Pappenheim-stained; bone marrow smear:
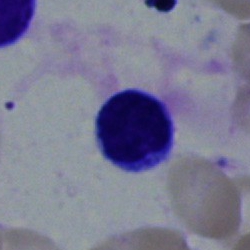 Q: What type of cell is this?
A: A lymphocyte.